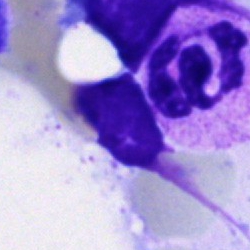

Q: What is shown here?
A: It is a segmented neutrophil.